Bone marrow smear — 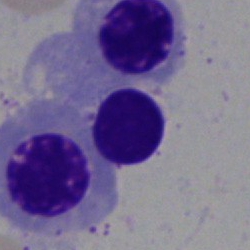This is a normoblast.